Bone marrow aspirate smear. Single-cell crop: 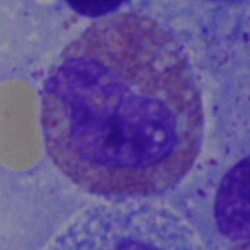
The cell type is eosinophilic granulocyte.